Imaged on a CellaVision DM96 analyser; peripheral blood smear — 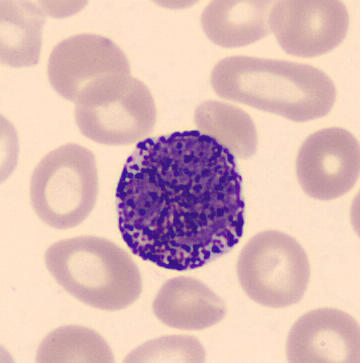The cell shown is a basophil.